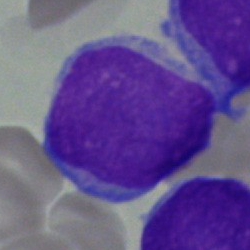
Q: Identify the cell.
A: This is a blast cell.